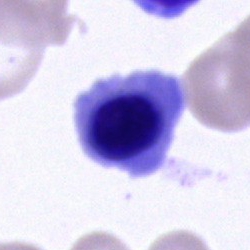

Morphology consistent with a nucleated red blood cell.